Bone marrow aspirate smear; image size 250×250.
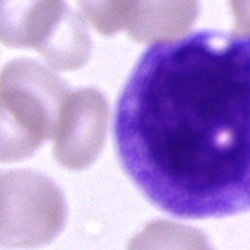 Q: What is the morphological classification of this cell?
A: This is an unidentifiable cell.